Bone marrow smear — 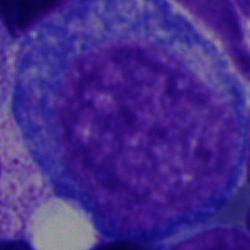 Q: What cell is this?
A: This is a promyelocyte.